Bone marrow smear
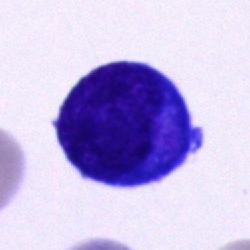 Morphological class = unidentifiable cell.